Bone marrow smear: 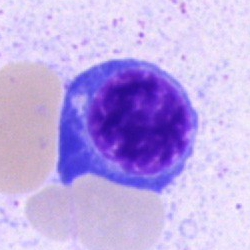
Q: What type of cell is this?
A: This is a normoblast.